Bone marrow smear; MGG-stained
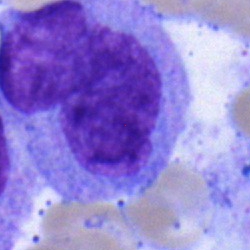

{"cell_type": "monocyte", "lineage": "myeloid"}